Bone marrow smear — 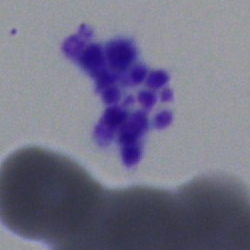

{"cell_type": "artifact"}